Bone marrow smear · 250 by 250 pixels.
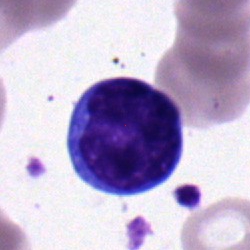
Cell at the center identified as a lymphocyte.